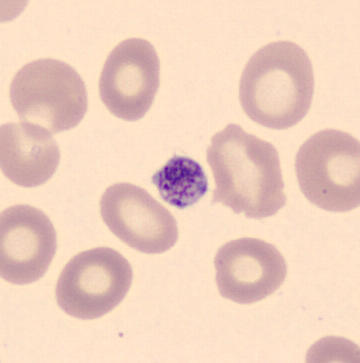

Morphology consistent with a platelet.

Peripheral blood smear. MGG stain.